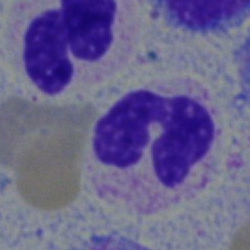

Q: What type of cell is this?
A: This is a polymorphonuclear neutrophil.